Bone marrow aspirate smear.
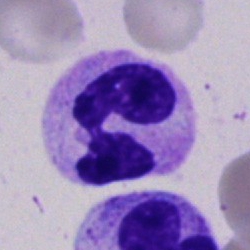
Polymorphonuclear neutrophil.